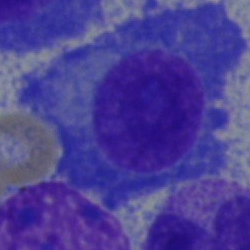 Single-cell crop from a bone marrow smear: plasmacyte.